Bone marrow aspirate smear: 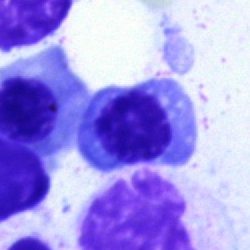
The morphological class is nucleated red cell.